Bone marrow smear:
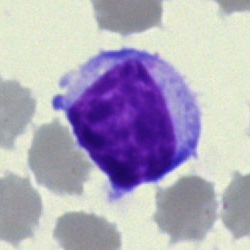 Showing a lymphocyte.